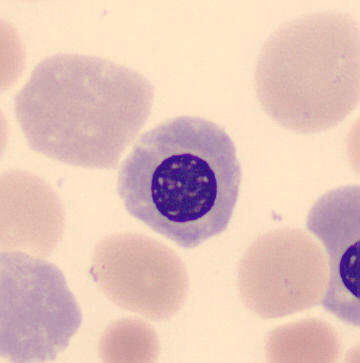
Peripheral blood film.
Classification — normoblast.